Cropped around one cell. Bone marrow aspirate smear: 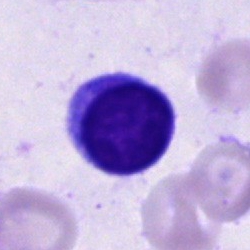
Unidentifiable cell.